MGG-stained. Bone marrow smear
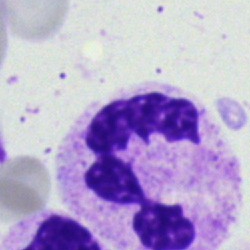
Q: Identify the cell.
A: It is a segmented neutrophil.